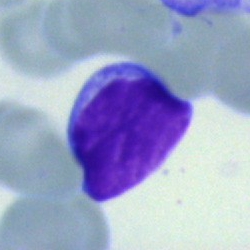

Bone marrow aspirate smear, cell at the center — lymphocyte.